Brightfield, 40× oil-immersion objective · May-Grünwald-Giemsa/Pappenheim stain · bone marrow smear
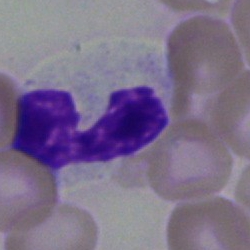Morphology → neutrophil (segmented).